Bone marrow smear.
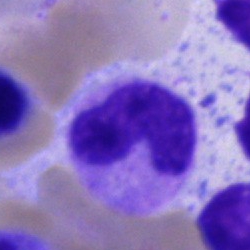
Morphological class = neutrophil (band).